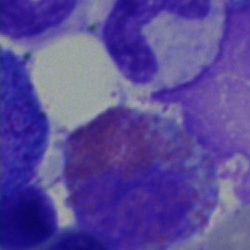
An eosinophilic granulocyte on a bone marrow smear.